Bone marrow aspirate smear: 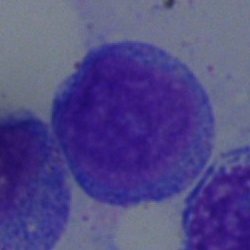
Classification = blast.